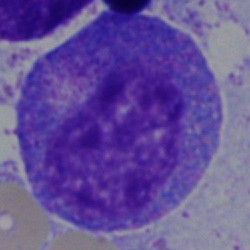

The classification is progranulocyte.